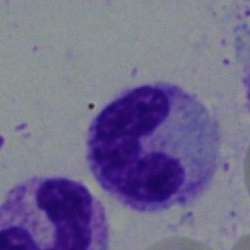

Q: What is shown here?
A: Stab cell.